Bone marrow aspirate smear · 250×250: 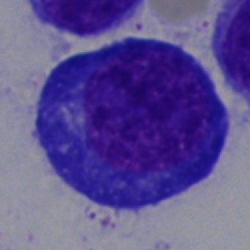 A proerythroblast.